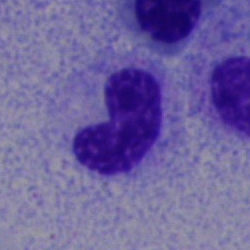Showing a stab cell.